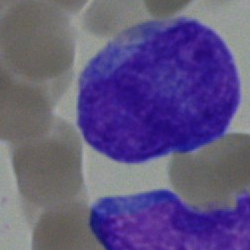

Q: Identify the cell.
A: Blast.